Bone marrow aspirate smear · May-Grünwald-Giemsa stain · 250×250 px
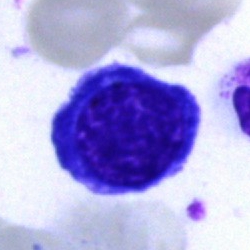Impression — nucleated red cell.